250×250; cell of interest centered in the field; bone marrow aspirate smear: 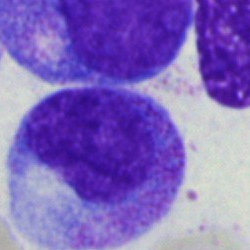 Specimen: bone marrow aspirate smear.
Morphological class: promyelocyte.